Romanowsky-type stain; peripheral blood smear — 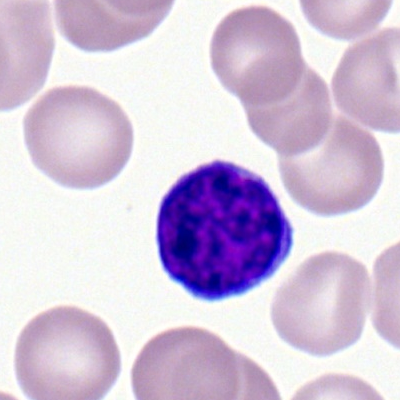
The classification is typical lymphocyte.